Bone marrow smear — 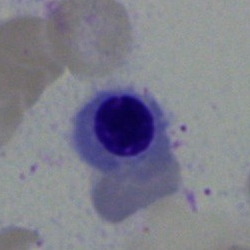A normoblast.